Bone marrow aspirate smear:
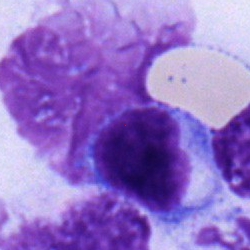Morphological class — lymphocyte.